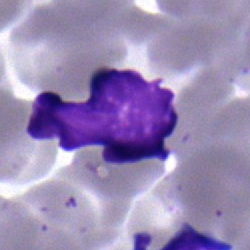

This is a lymphocyte.